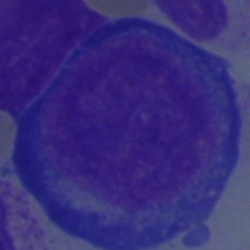 The cell shown is a proerythroblast.